Bone marrow smear.
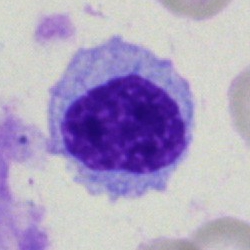 Q: What type of cell is this?
A: This is a lymphocyte.